Bone marrow aspirate smear — 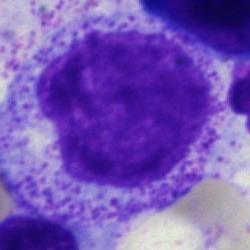Morphology — myelocyte.